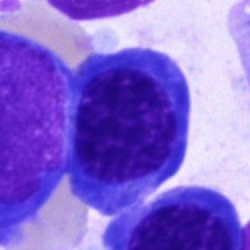Morphological class — erythroblast.